MGG-stained. 40× oil immersion. Bone marrow smear:
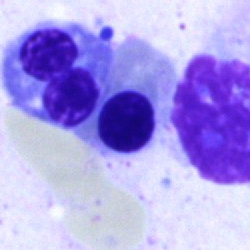 Morphology consistent with a nucleated red cell.